250×250 px; bone marrow aspirate smear; 40× oil immersion.
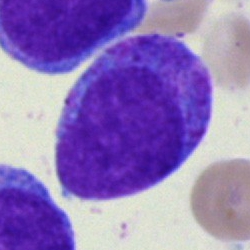
Impression → promyelocyte.